40× objective, oil immersion. Bone marrow smear: 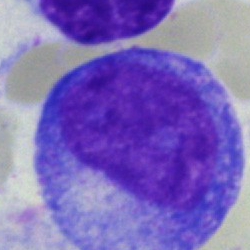 {"cell_type": "progranulocyte", "lineage": "myeloid"}